Bone marrow smear.
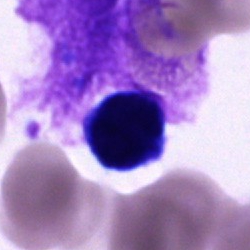Q: What is shown here?
A: This is an unidentifiable cell.